Peripheral blood smear. Romanowsky-type stain.
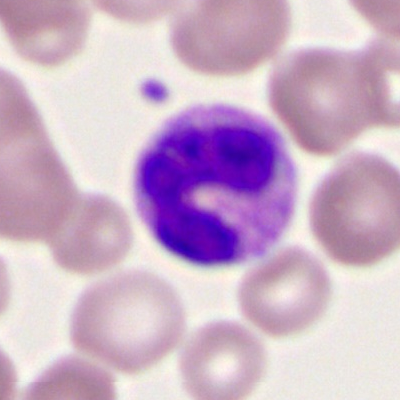Cell at the center identified as a polymorphonuclear neutrophil.